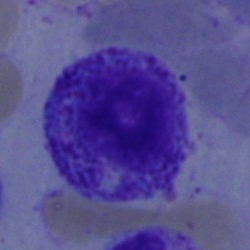
Cell type: myelocyte.